Peripheral blood film.
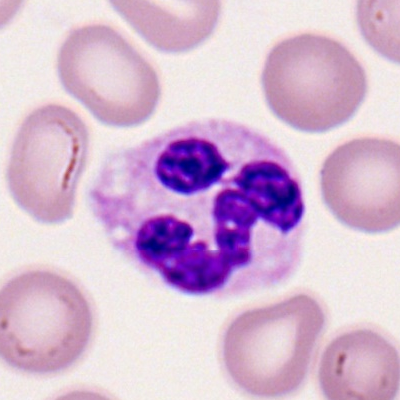
The morphological class is polymorphonuclear neutrophil.